Bone marrow aspirate smear; 250×250:
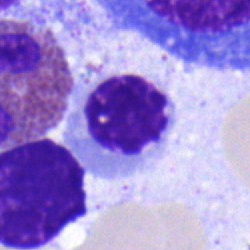

Q: Which cell type is shown here?
A: It is a nucleated red blood cell.